Bone marrow smear; field centered on one cell; 250 by 250 pixels:
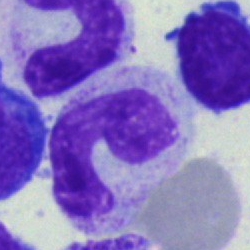Morphological class = stab cell.